Bone marrow aspirate smear.
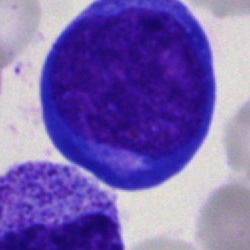 Cell type: pronormoblast.